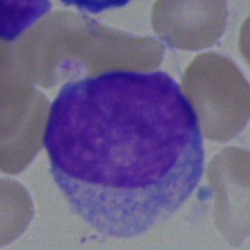

Q: Identify the cell.
A: It is a blast.